Bone marrow smear
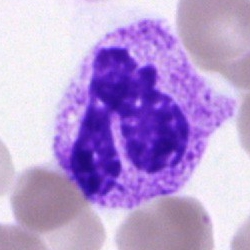

Q: What cell is this?
A: A polymorphonuclear neutrophil.